40× oil immersion. Bone marrow aspirate smear: 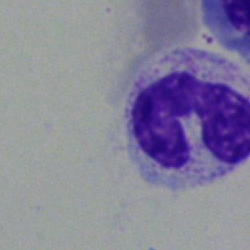 Band neutrophil.